Bone marrow aspirate smear — 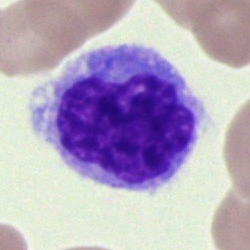 Morphological class = monocyte.